Bone marrow smear: 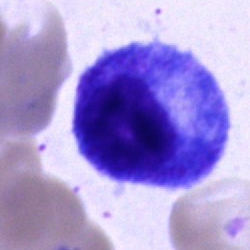{"cell_type": "progranulocyte", "lineage": "myeloid"}